Single-cell crop · peripheral blood smear — 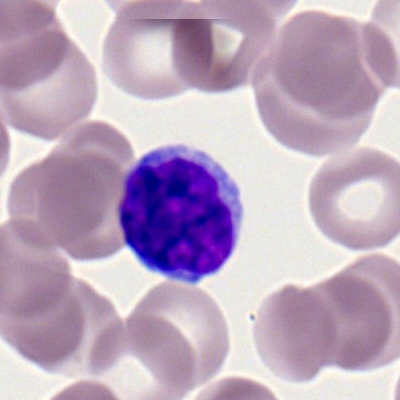

Cell at the center identified as a lymphocyte.